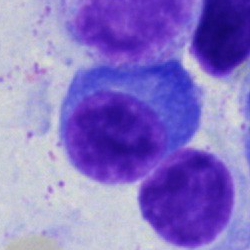
Single-cell crop from a bone marrow smear: plasma cell.